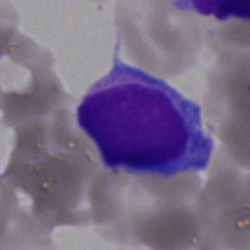

{"cell_type": "lymphocyte"}